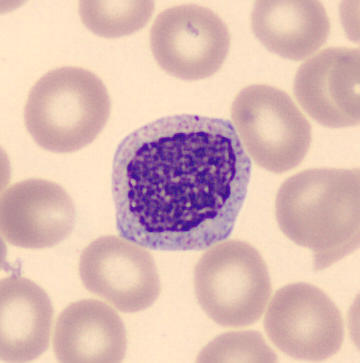 Q: What is the morphological classification of this cell?
A: Myelocyte. Preparation: Peripheral blood film. Cell of interest centered in the field. 360×363 px.